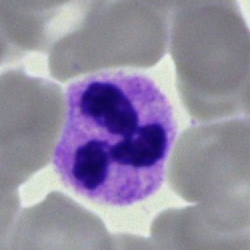 The cell is segmented neutrophil.